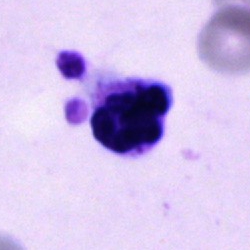 Q: Identify the cell.
A: This is an unidentifiable cell.